Bone marrow smear: 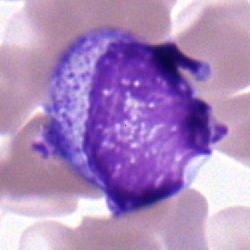

Cell at the center identified as a myelocyte.